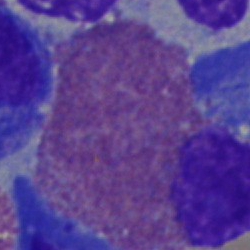 Bone marrow smear showing an eosinophilic granulocyte.